Bone marrow smear: 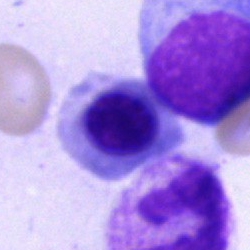

Classification — erythroblast.